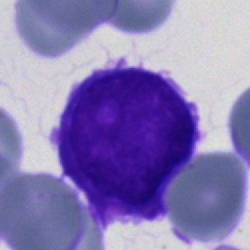

The cell is blast.